Bone marrow smear; single-cell crop; brightfield microscopy, 40× oil immersion: 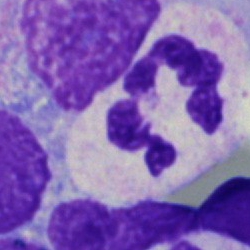This is a polymorphonuclear neutrophil.